Bone marrow smear — 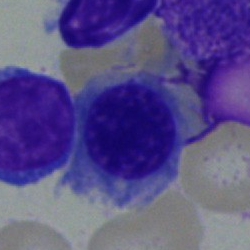Normoblast.